Bone marrow aspirate smear — 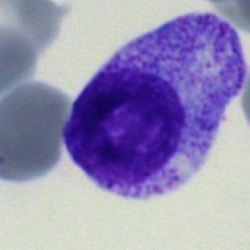
Morphology — promyelocyte.